Peripheral blood film; MGG stain; cell of interest centered in the field:
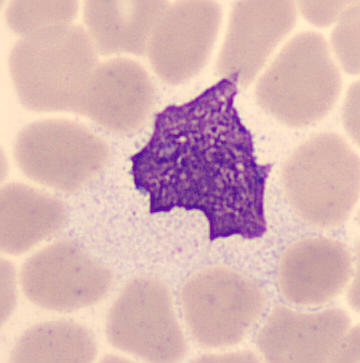Impression → monocyte.